40× objective, oil immersion · bone marrow aspirate smear
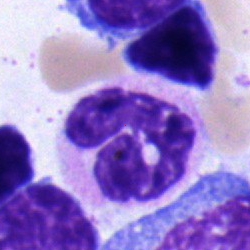

Cell: segmented neutrophil.